Field centered on one cell · bone marrow aspirate smear:
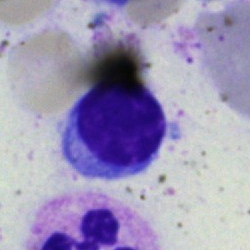
Impression — lymphocyte.